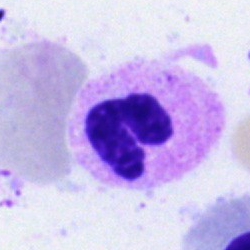
Morphological class — segmented neutrophil.